Bone marrow smear; Pappenheim-stained: 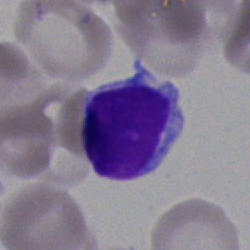

{"cell_type": "lymphocyte", "lineage": "lymphoid"}